Peripheral blood smear:
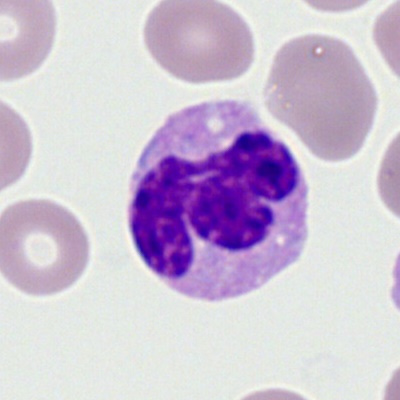Morphological class — segmented neutrophil.